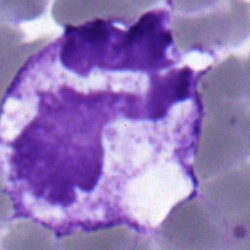
Specimen: bone marrow aspirate smear.
Cell: polymorphonuclear neutrophil.